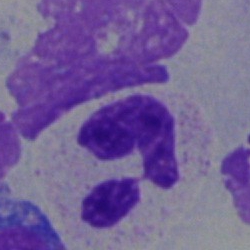
Q: Identify the cell.
A: It is a polymorphonuclear neutrophil.